May-Grünwald-Giemsa/Pappenheim stain. Bone marrow aspirate smear. Cropped around one cell: 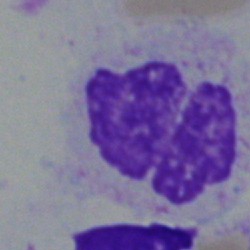

Morphological class — neutrophil (segmented).